Peripheral blood film: 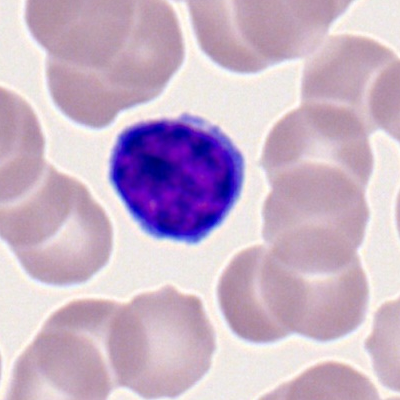Q: What cell is this?
A: It is a typical lymphocyte.